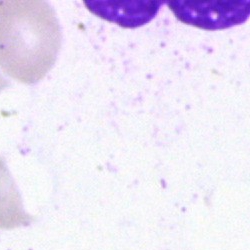

Specimen: bone marrow smear.
Cell: artifact.